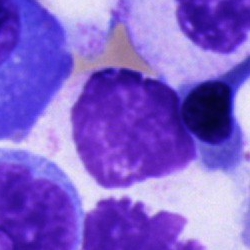 Q: What cell is this?
A: An unidentifiable cell.